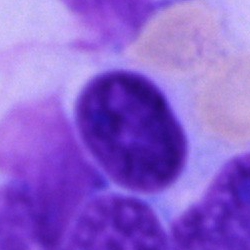
{"cell_type": "unidentifiable cell"}